Peripheral blood film.
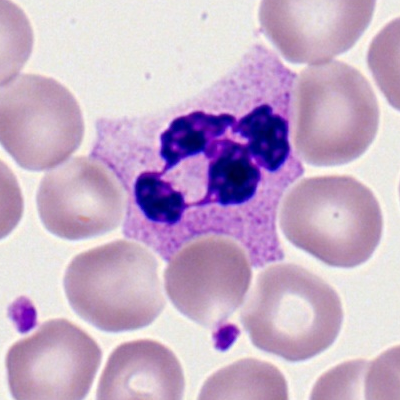 Cell type: segmented neutrophil.